Bone marrow smear:
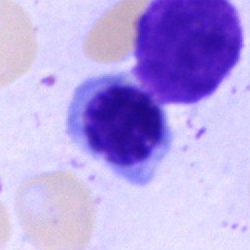

Morphology consistent with a nucleated red blood cell.